Bone marrow smear — 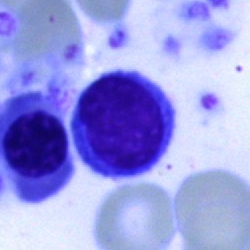
The cell shown is a lymphocyte.